Field centered on one cell · bone marrow smear — 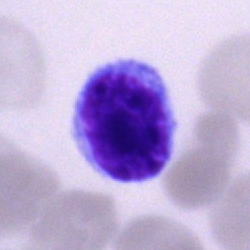
Specimen: bone marrow aspirate smear.
Classification: lymphocyte.